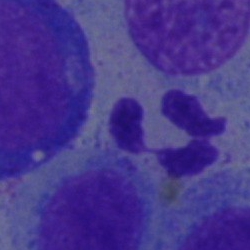

Cell type: polymorphonuclear neutrophil.